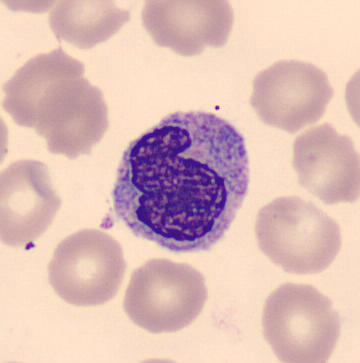

Preparation: Peripheral blood film.

The cell shown is a monocyte.